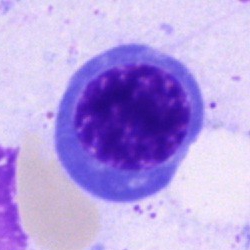

Specimen: bone marrow smear.
Cell: nucleated red blood cell.
Lineage: erythroid.